Bone marrow aspirate smear: 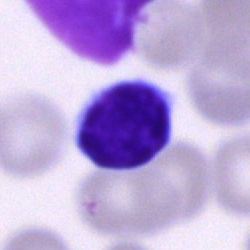
The classification is lymphocyte.